Brightfield, 40× oil-immersion objective · cropped around one cell · bone marrow smear — 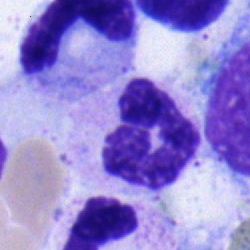 Stab cell.